Bone marrow aspirate smear; image size 250×250; field centered on one cell.
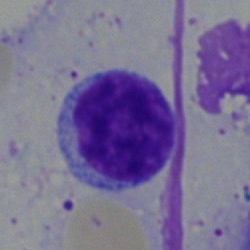

Specimen: bone marrow aspirate smear.
Morphological class: lymphocyte.